Image size 250×250. Bone marrow aspirate smear
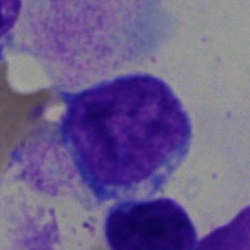
Morphology consistent with a blast.